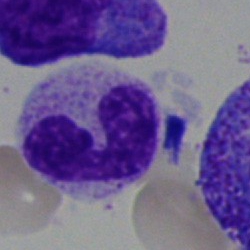Morphology consistent with a neutrophil (segmented).